Bone marrow smear · image size 250×250: 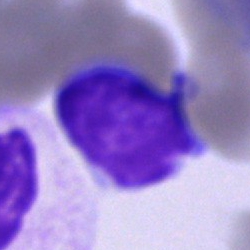Morphological class — lymphocyte.